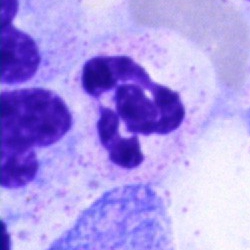Q: What is shown here?
A: A polymorphonuclear neutrophil.